Bone marrow aspirate smear; Pappenheim-stained
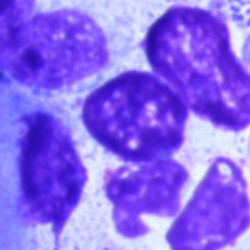This is an artefact.